Bone marrow aspirate smear: 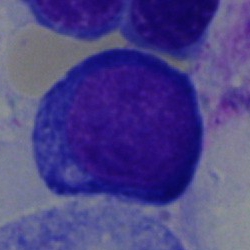
Showing a proerythroblast.